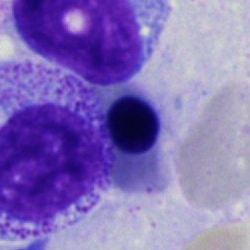 The morphological class is nucleated red cell.